Peripheral blood smear: 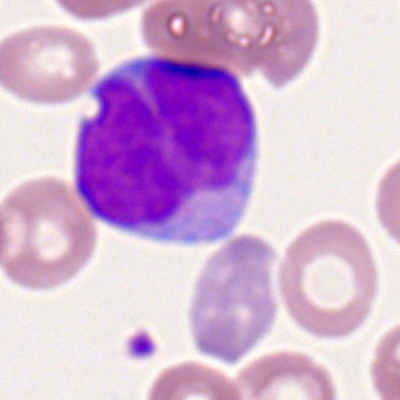
The cell shown is a myeloid blast.